Peripheral blood film — 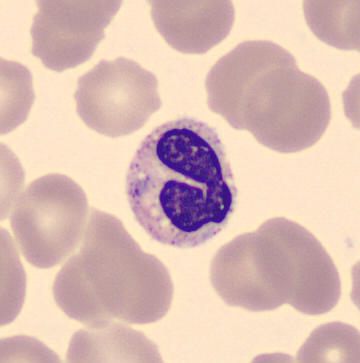

Q: What is the morphological classification of this cell?
A: Stab cell.